Peripheral blood film
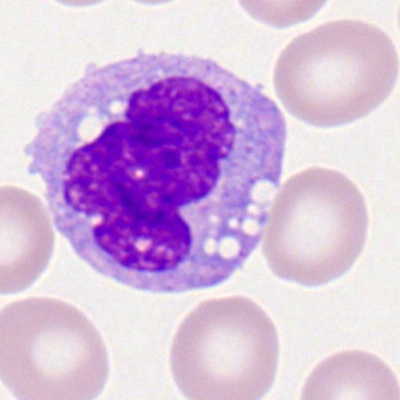 Specimen: peripheral blood film.
Cell type: monocyte.